Romanowsky stain; peripheral blood smear — 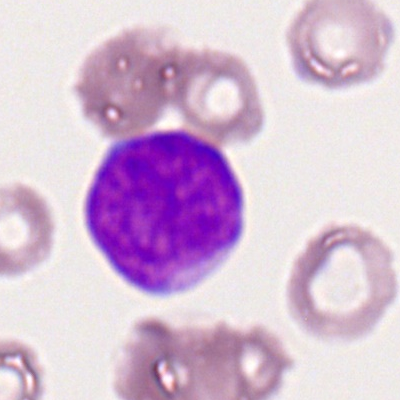

Morphological class: myeloblast.